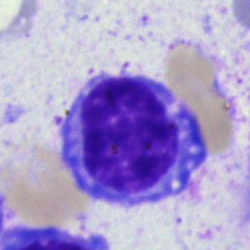 Q: What is shown here?
A: Plasmacyte.